Bone marrow smear — 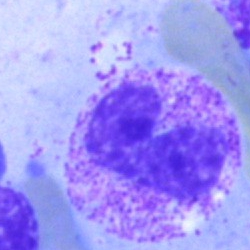
Specimen: bone marrow smear.
Classification: band neutrophil.